Pappenheim-stained. Bone marrow aspirate smear — 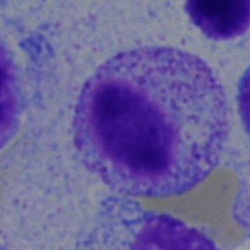

Cell at the center identified as a myelocyte.